Romanowsky stain; peripheral blood smear: 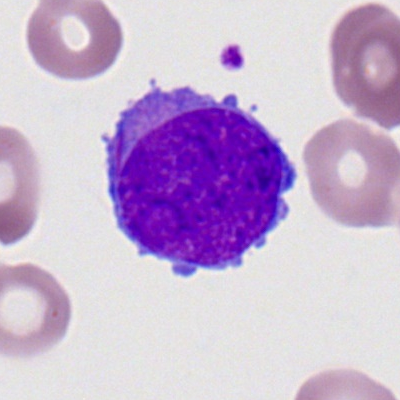
The classification is myeloblast.